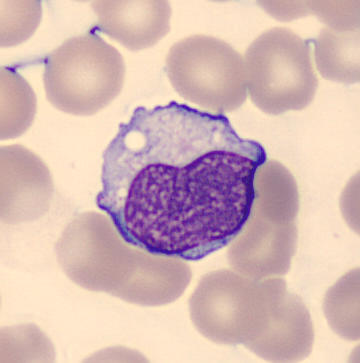
The morphological class is monocyte.

Peripheral blood film.